Bone marrow smear
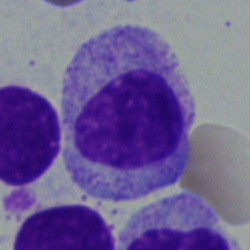 Cell at the center identified as a myelocyte.